Bone marrow smear
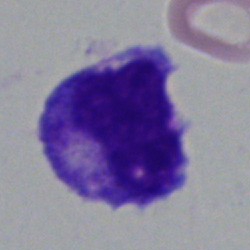

The morphological class is promyelocyte.